Bone marrow smear: 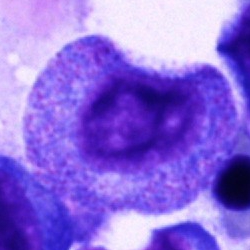 This is a promyelocyte.